Bone marrow smear:
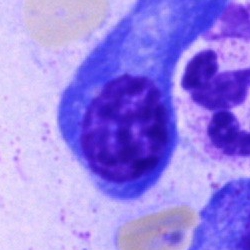

Specimen: bone marrow smear.
Morphological class: plasma cell.